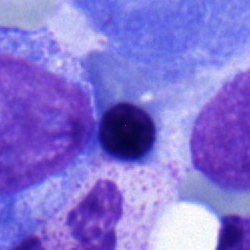
The classification is nucleated red blood cell.